Bone marrow smear. Brightfield, 40× oil-immersion objective:
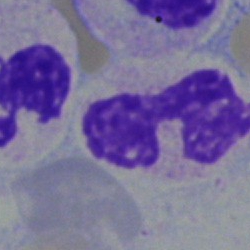Q: Identify the cell.
A: Neutrophil (segmented).